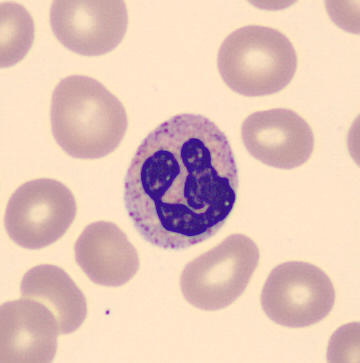This is a segmented neutrophil. Preparation: Peripheral blood film; field centered on one cell.